Peripheral blood smear — 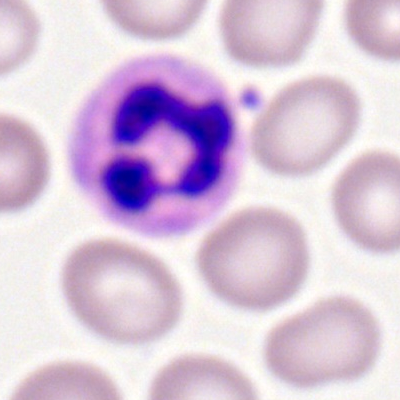

Morphology consistent with a segmented neutrophil.